May-Grünwald-Giemsa stain; 40× oil immersion; bone marrow smear — 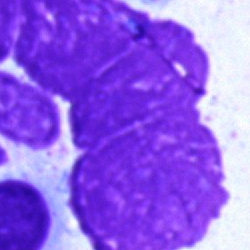 Q: What is shown here?
A: Artefact.